Bone marrow smear; field centered on one cell; 250×250: 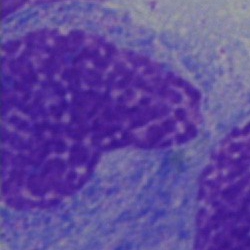The classification is artifact.